Bone marrow smear
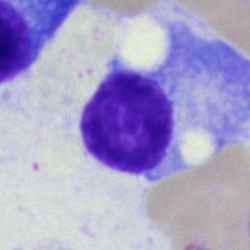 The morphological class is plasma cell.